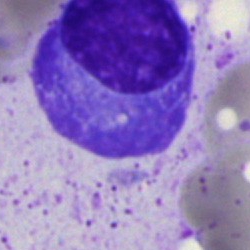Morphology consistent with a plasma cell.